Bone marrow smear.
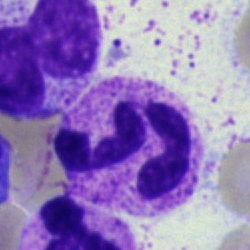

This is a segmented neutrophil.